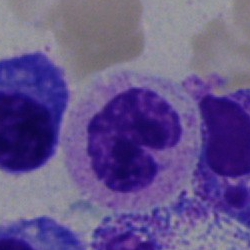
Morphology → polymorphonuclear neutrophil.